Bone marrow smear: 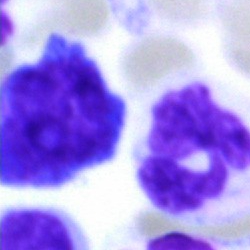

Specimen: bone marrow smear.
Cell type: artifact.